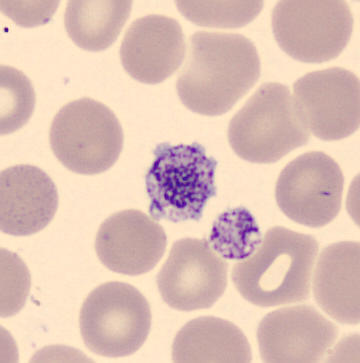

Image: 360 by 363 pixels; CellaVision DM96; peripheral blood film.
Platelet.